Bone marrow smear; MGG-stained
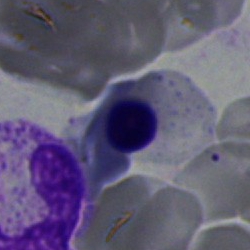 Morphological class = nucleated red blood cell.